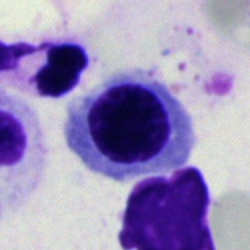
A nucleated red cell on a bone marrow smear.